Bone marrow aspirate smear; 250 by 250 pixels: 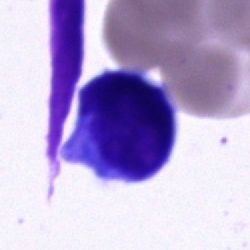
Q: What is the morphological classification of this cell?
A: Lymphocyte.